Bone marrow smear: 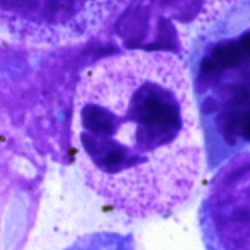

Segmented neutrophil.